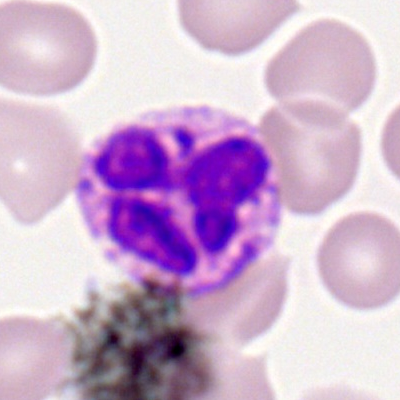 Classification = basophilic granulocyte.